Bone marrow smear. 40× oil immersion.
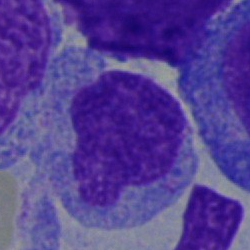 Specimen: bone marrow smear.
Classification: monocyte.